Automated cell imaging (CellaVision DM96) · peripheral blood smear:
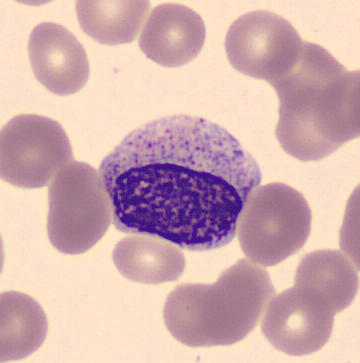

Morphology → myelocyte.